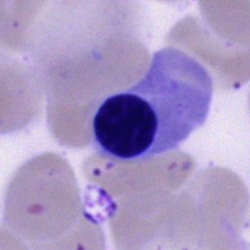
A nucleated red cell on a bone marrow smear.